100× oil immersion · peripheral blood smear
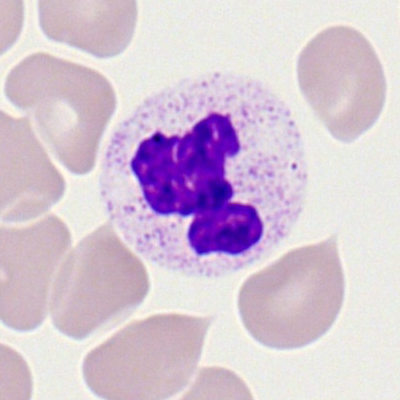 Q: Which cell type is shown here?
A: It is a polymorphonuclear neutrophil.